Bone marrow aspirate smear:
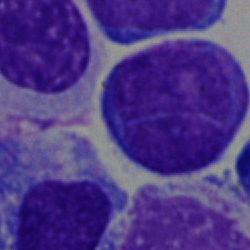

The cell shown is a blast.